Bone marrow aspirate smear · Pappenheim-stained — 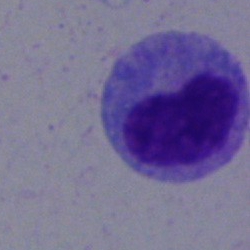

Q: What is the morphological classification of this cell?
A: Metamyelocyte.